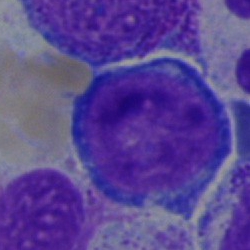Q: Which cell type is shown here?
A: It is a proerythroblast.